Bone marrow smear · 250×250 — 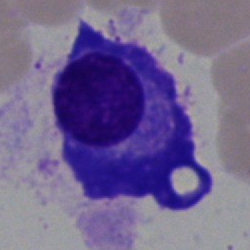 The cell type is plasma cell.